Bone marrow smear — 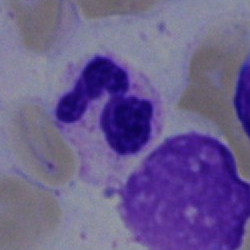Q: What is the morphological classification of this cell?
A: This is a neutrophil (segmented).